Bone marrow smear: 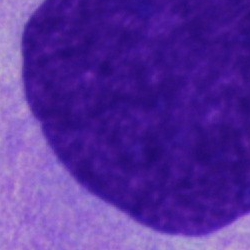
Cell: artifact.